Bone marrow aspirate smear
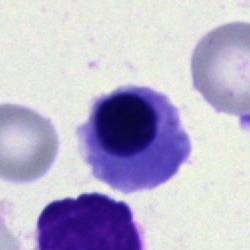

Showing a nucleated red cell.